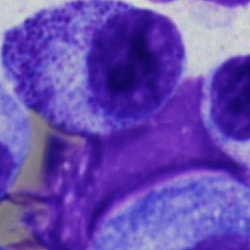
Q: What type of cell is this?
A: This is a myelocyte.